Bone marrow smear · 250 by 250 pixels · cell of interest centered in the field:
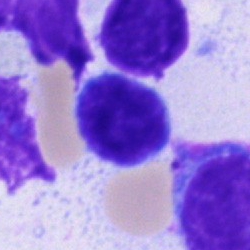
Morphology → lymphocyte.